Cropped around one cell · peripheral blood smear — 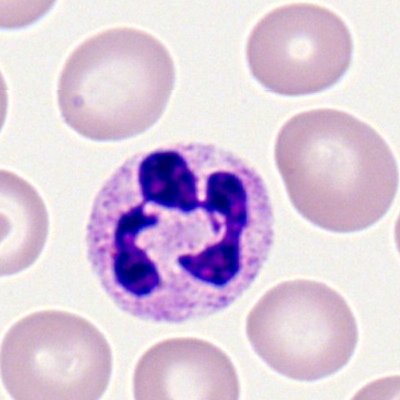The cell shown is a neutrophil (segmented).